40× oil immersion · bone marrow aspirate smear · 250×250:
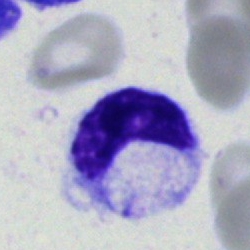 Cell = monocyte.